Imaged on a CellaVision DM96 analyser · peripheral blood smear:
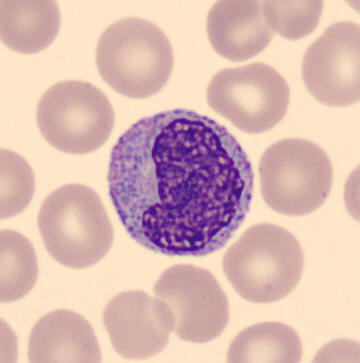

Monocyte.